May-Grünwald-Giemsa stain. Bone marrow aspirate smear. Brightfield, 40× oil-immersion objective.
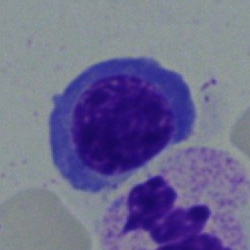
The cell shown is an erythroblast.